Peripheral blood film; Romanowsky-type stain.
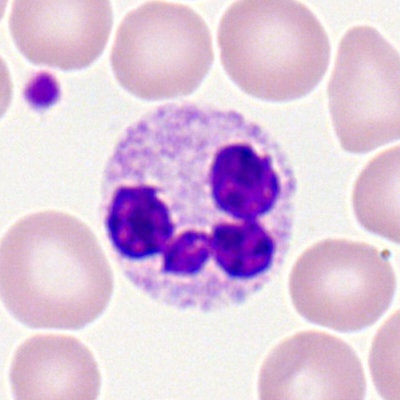

Q: What is shown here?
A: It is a segmented neutrophil.